Bone marrow smear
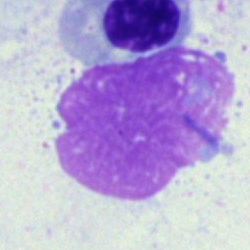
Artifact.